Bone marrow smear · image size 250×250
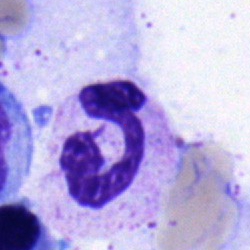Showing a segmented neutrophil.